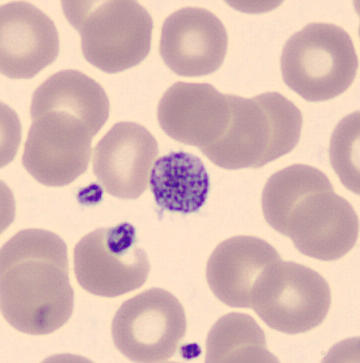 Identified as a thrombocyte.